250×250 px · bone marrow aspirate smear
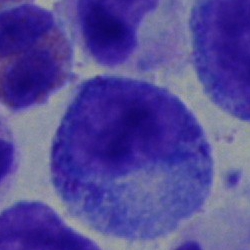 The cell shown is a myelocyte.